Brightfield microscopy, 40× oil immersion; bone marrow smear: 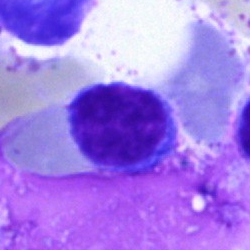 Classification: lymphocyte.